Brightfield microscopy, 40× oil immersion; bone marrow aspirate smear; MGG-stained:
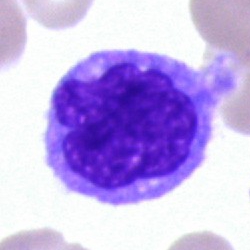
A monocyte.